Peripheral blood film — 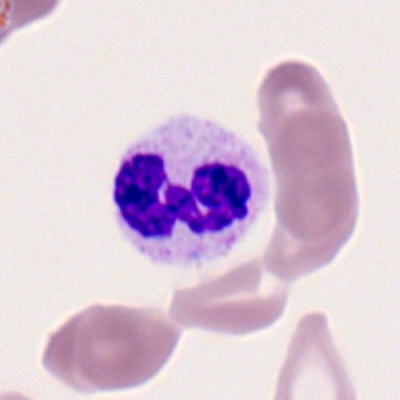
Q: What is shown here?
A: Segmented neutrophil.